Bone marrow smear:
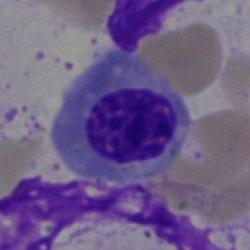Nucleated red cell.